Bone marrow aspirate smear; cell of interest centered in the field:
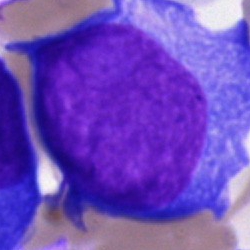Specimen: bone marrow aspirate smear.
Morphological class: blast.